Bone marrow smear.
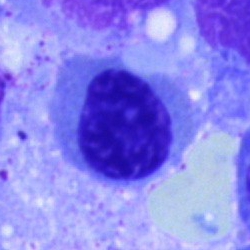 Morphological class = normoblast.